Bone marrow aspirate smear; May-Grünwald-Giemsa/Pappenheim stain: 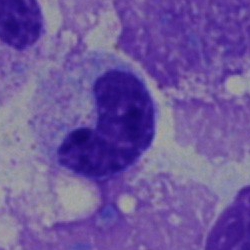

Impression — band-form neutrophil.